Field centered on one cell; bone marrow smear; 250×250 — 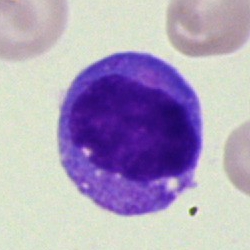 Blast.